Bone marrow aspirate smear
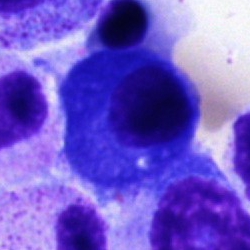Showing a plasmacyte.